Bone marrow aspirate smear; 40× oil immersion; image size 250×250:
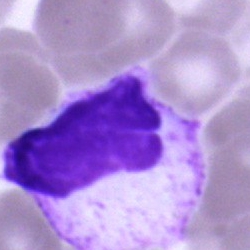Polymorphonuclear neutrophil.